Bone marrow aspirate smear:
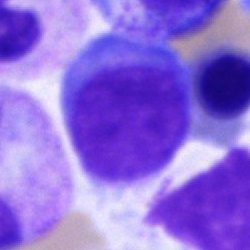
Morphology — lymphocyte.